MGG-stained. Bone marrow aspirate smear — 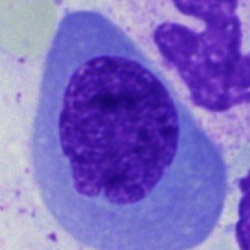Morphology → normoblast.